MGG-stained. Bone marrow smear. Cell of interest centered in the field — 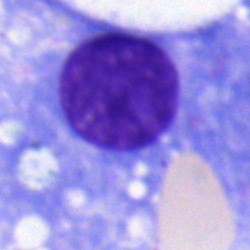

Q: Identify the cell.
A: A plasma cell.